Bone marrow aspirate smear. Cropped around one cell. Brightfield, 40× oil-immersion objective
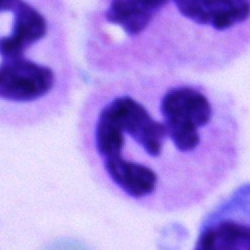Q: Which cell type is shown here?
A: A segmented neutrophil.